Image size 250×250; field centered on one cell; bone marrow smear.
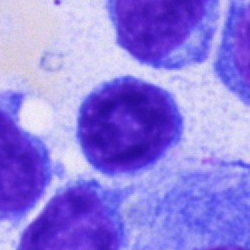
Specimen: bone marrow aspirate smear.
Cell: lymphocyte.
Lineage: lymphoid.